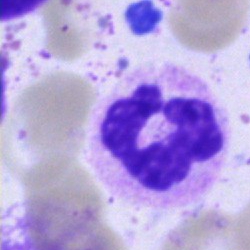Cell at the center identified as a segmented neutrophil.